Peripheral blood film · imaged on a CellaVision DM96 analyser: 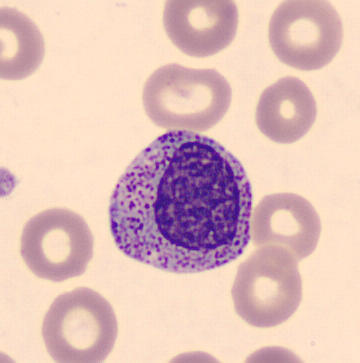 The cell shown is a myelocyte.